Bone marrow smear.
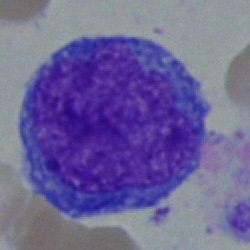 Specimen: bone marrow aspirate smear.
Classification: blast.